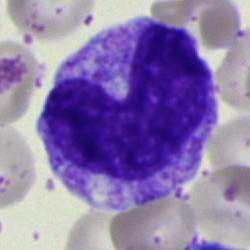
Cell type: band neutrophil.